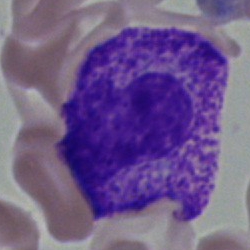Cell — myelocyte.